Bone marrow aspirate smear:
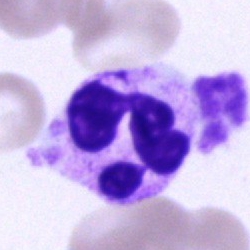The cell type is neutrophil (segmented).